Peripheral blood film — 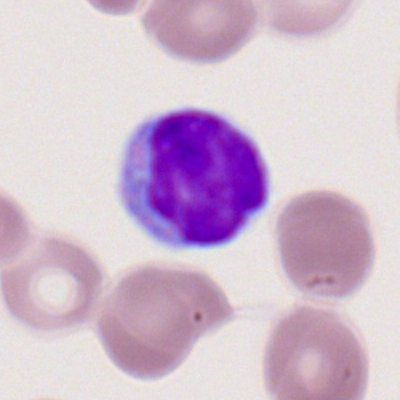

This is a typical lymphocyte.